Bone marrow smear: 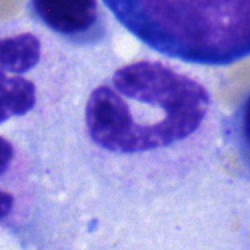The morphological class is neutrophil (segmented).